Bone marrow smear.
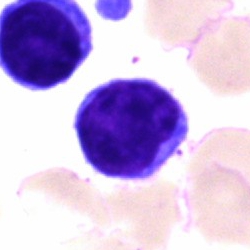 This is a lymphocyte.